Bone marrow smear.
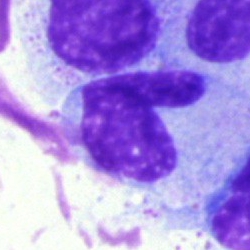

Morphology consistent with a monocyte.